Bone marrow smear.
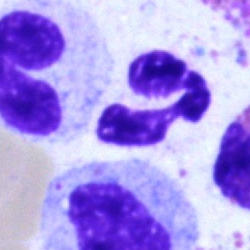

Cell at the center identified as a polymorphonuclear neutrophil.